Bone marrow aspirate smear — 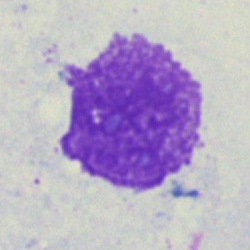An artefact.